Bone marrow aspirate smear · Pappenheim-stained · field centered on one cell:
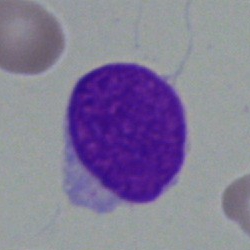

Specimen: bone marrow aspirate smear.
Cell: blast.